Brightfield, 40× oil-immersion objective; bone marrow aspirate smear; single-cell crop
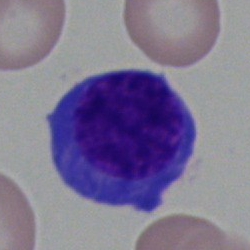
The cell type is erythroblast.